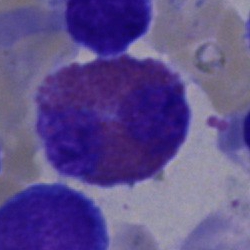 Specimen: bone marrow aspirate smear.
Cell: eosinophilic granulocyte.
Lineage: myeloid.